40× objective, oil immersion · bone marrow aspirate smear: 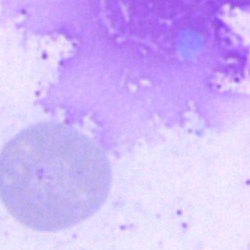 Q: What is shown here?
A: This is an artifact.